Bone marrow aspirate smear — 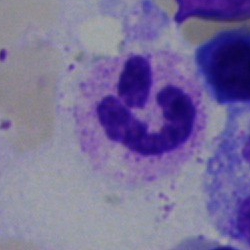This is a polymorphonuclear neutrophil.